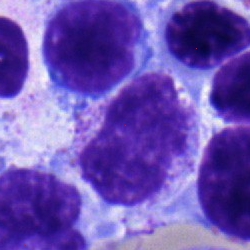
Morphological class: metamyelocyte.